Bone marrow smear. Cropped around one cell. Pappenheim-stained — 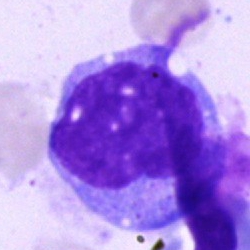Specimen: bone marrow aspirate smear.
Cell type: monocyte.
Lineage: myeloid.